Cropped around one cell. Bone marrow smear.
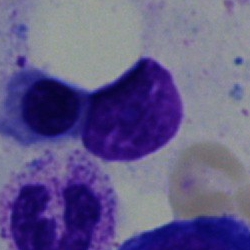 Cell type: nucleated red blood cell.